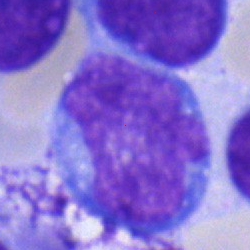 Morphology → blast.